Bone marrow smear
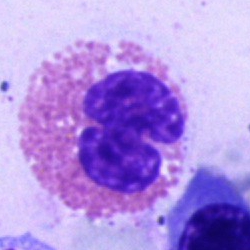

The cell type is eosinophilic granulocyte.